Pappenheim-stained. Bone marrow smear
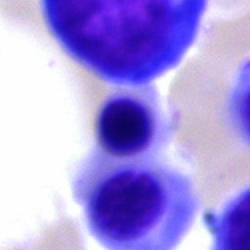Nucleated red cell.